Peripheral blood film — 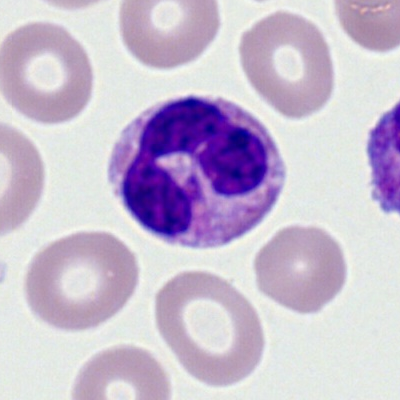
Morphology → segmented neutrophil.